Field centered on one cell. Bone marrow smear:
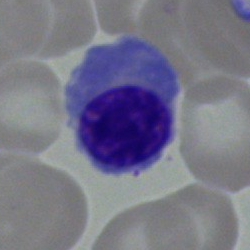
{"cell_type": "nucleated red blood cell", "lineage": "erythroid"}